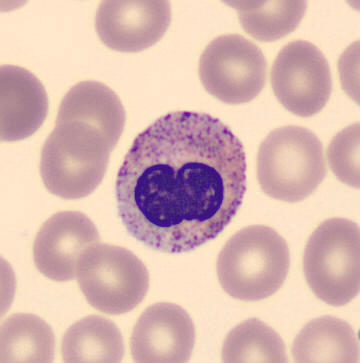The cell shown is a band-form neutrophil.

Image: Single-cell crop; peripheral blood film.